Bone marrow aspirate smear.
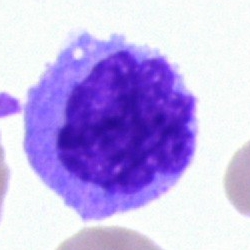
Morphology consistent with a monocyte.